Bone marrow smear
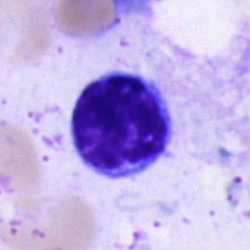Showing a lymphocyte.